Peripheral blood smear · Romanowsky stain
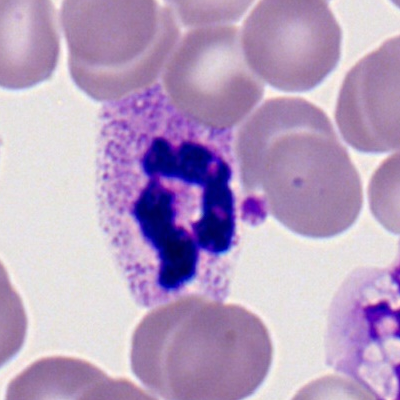
Q: What is the morphological classification of this cell?
A: It is a segmented neutrophil.